Bone marrow aspirate smear; MGG-stained — 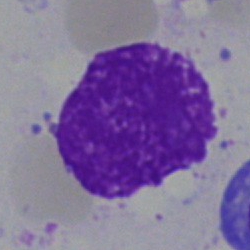Cell: artefact.